Bone marrow aspirate smear; 40× objective, oil immersion:
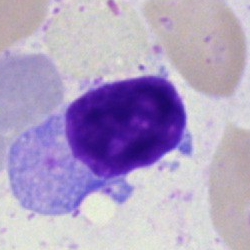

Classification: lymphocyte.